Peripheral blood smear.
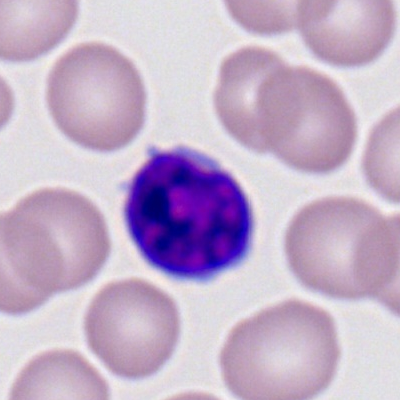
Impression → lymphocyte.